Bone marrow smear
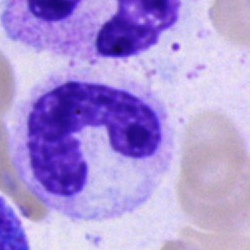
This is a neutrophil (band).